Single-cell crop. Bone marrow smear.
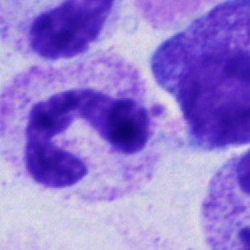
Q: Identify the cell.
A: A band-form neutrophil.